250 by 250 pixels · bone marrow aspirate smear.
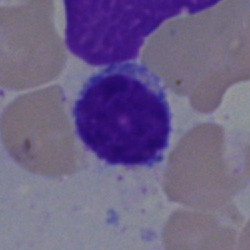
Showing a lymphocyte.